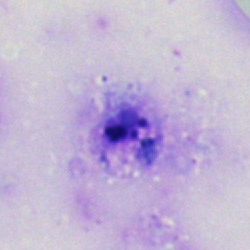Bone marrow smear showing an artefact.